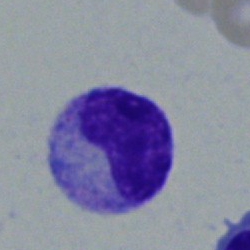Impression → metamyelocyte.